40× objective, oil immersion. Bone marrow smear. Cell of interest centered in the field: 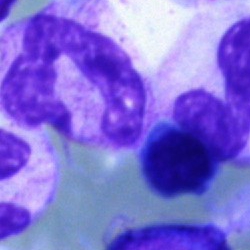Morphology → neutrophil (segmented).